Bone marrow aspirate smear · May-Grünwald-Giemsa stain · field centered on one cell.
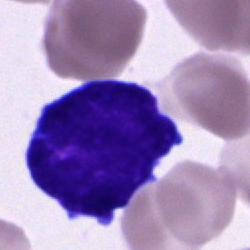An unidentifiable cell.